Bone marrow smear.
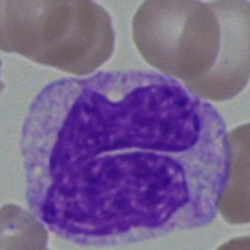 {"cell_type": "monocyte", "lineage": "myeloid"}